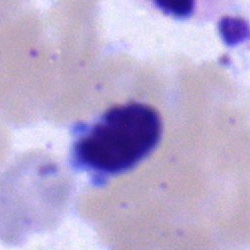 Specimen: bone marrow smear.
Cell: lymphocyte.
Lineage: lymphoid.